Peripheral blood smear
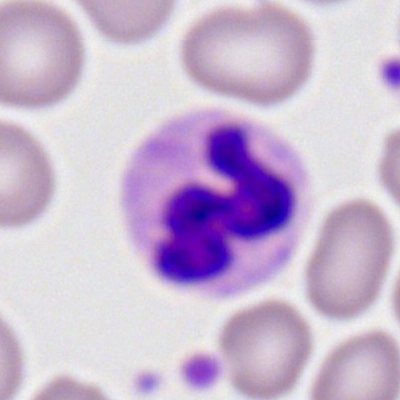

Morphology → neutrophil (segmented).